Peripheral blood smear — 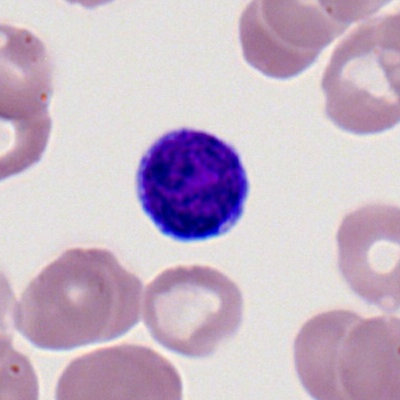

Cell type = lymphocyte.